Bone marrow smear:
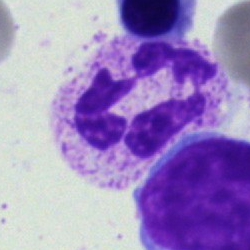This is a segmented neutrophil.